Bone marrow aspirate smear; cell of interest centered in the field; May-Grünwald-Giemsa/Pappenheim stain
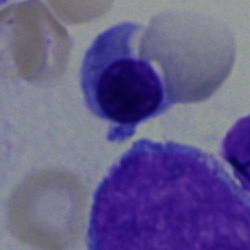

{"cell_type": "normoblast"}